Bone marrow smear. 250×250 px. May-Grünwald-Giemsa stain — 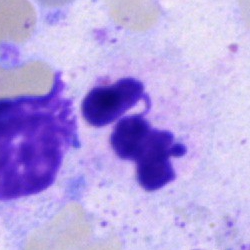Cell at the center identified as a polymorphonuclear neutrophil.